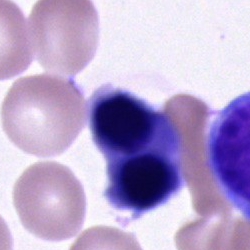 An unidentifiable cell on a bone marrow smear.